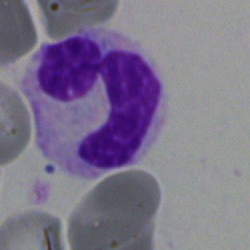

Impression → polymorphonuclear neutrophil.